250×250; May-Grünwald-Giemsa/Pappenheim stain; bone marrow smear
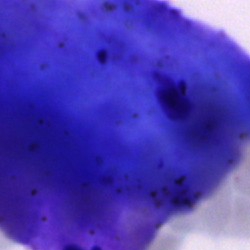
Q: What is shown here?
A: It is an artefact.